Bone marrow aspirate smear — 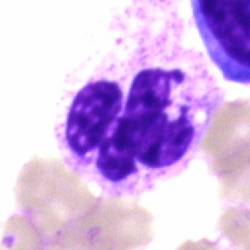Morphology → polymorphonuclear neutrophil.